Peripheral blood smear. Romanowsky-type stain.
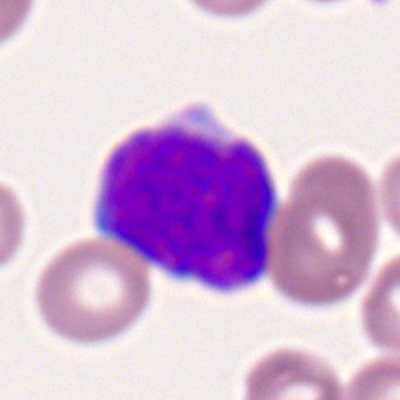 Cell type: myeloid blast.